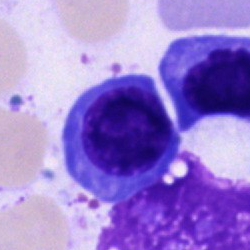 A nucleated red blood cell on a bone marrow smear.